Bone marrow aspirate smear; May-Grünwald-Giemsa/Pappenheim stain
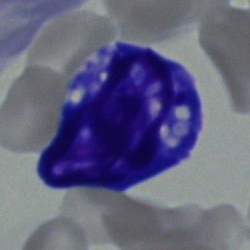

Cell: blast cell.